Bone marrow aspirate smear. 40× oil immersion.
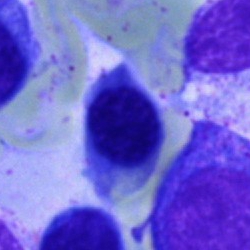

The cell is nucleated red blood cell.